Bone marrow smear
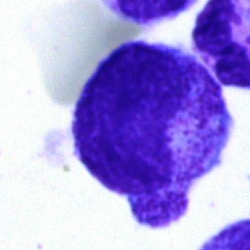Cell: metamyelocyte.